Bone marrow aspirate smear · field centered on one cell:
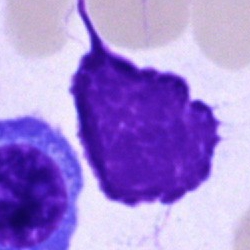
Morphology → artefact.